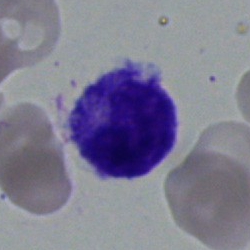 Morphology consistent with a metamyelocyte.